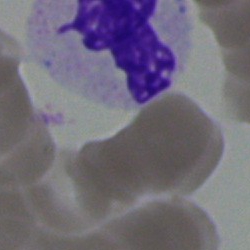 {"cell_type": "polymorphonuclear neutrophil", "lineage": "myeloid"}